250×250. Bone marrow smear. Field centered on one cell:
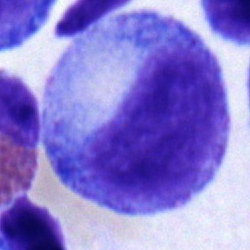Cell at the center identified as a promyelocyte.